Bone marrow smear; 250×250 px — 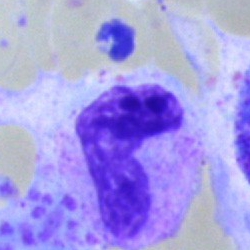

Impression — stab cell.